250×250 · cell of interest centered in the field · bone marrow smear: 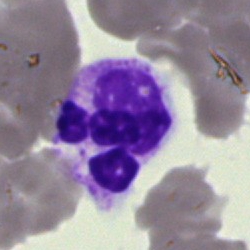

This is a neutrophil (segmented).